Bone marrow aspirate smear — 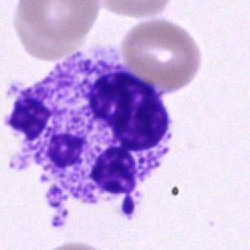 The cell shown is a segmented neutrophil.